Bone marrow smear. Brightfield, 40× oil-immersion objective — 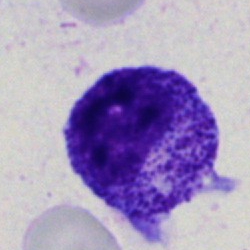Q: Which cell type is shown here?
A: It is a myelocyte.